40× objective, oil immersion. Bone marrow aspirate smear.
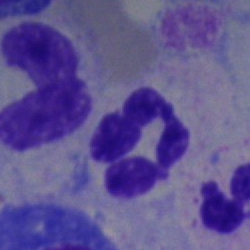

Morphological class: segmented neutrophil.